Peripheral blood film
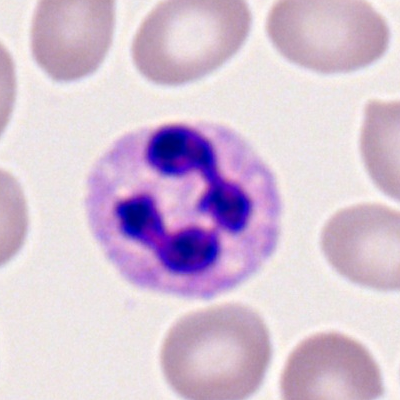Morphological class: segmented neutrophil.